Image size 250×250 · bone marrow aspirate smear: 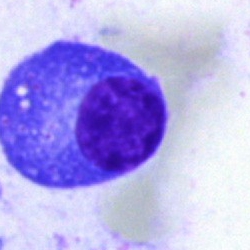
Morphology → plasmacyte.